Bone marrow aspirate smear; cropped around one cell: 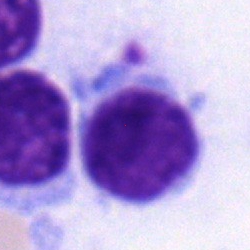
Q: What is shown here?
A: This is a lymphocyte.